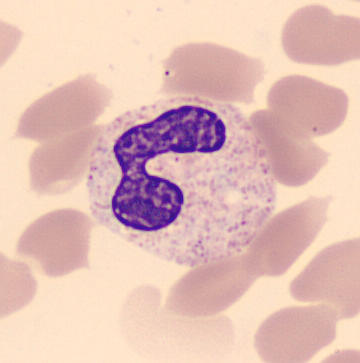 {"cell_type": "band-form neutrophil", "lineage": "myeloid"}